Bone marrow smear. Field centered on one cell:
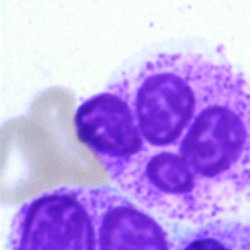 Classification = artifact.